Cropped around one cell; bone marrow smear
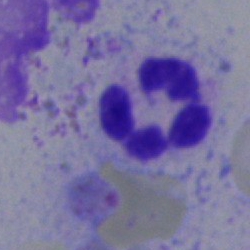A polymorphonuclear neutrophil.